Bone marrow smear: 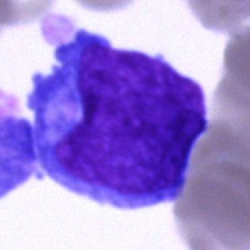 {"cell_type": "blast"}